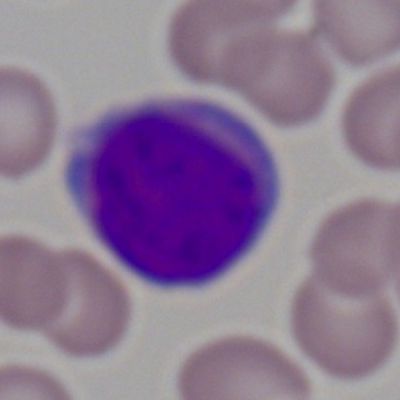

Peripheral blood film, cell at the center — myeloid blast.